Bone marrow smear:
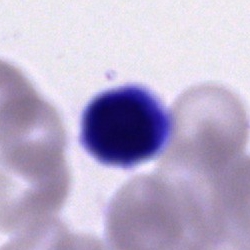 Cell at the center identified as an artifact.